Peripheral blood film
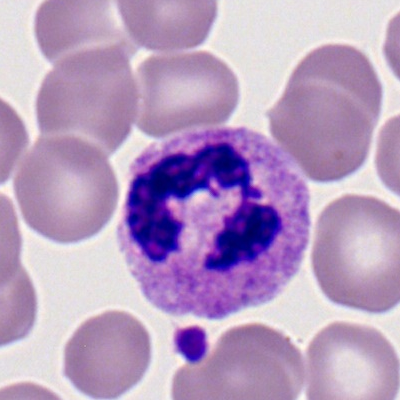 Specimen: peripheral blood smear.
Cell: segmented neutrophil.